250×250 px; bone marrow aspirate smear; 40× objective, oil immersion: 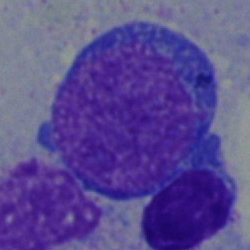Showing a blast.